Bone marrow smear. Single-cell crop.
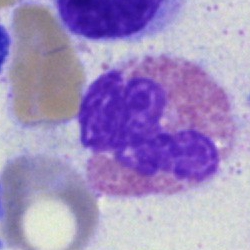

Classification = eosinophil.